Peripheral blood smear. Romanowsky-type stain
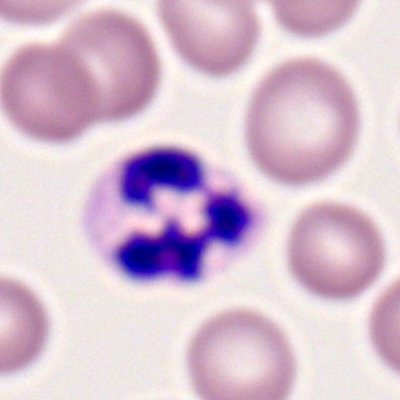 Morphology consistent with a segmented neutrophil.